Bone marrow smear
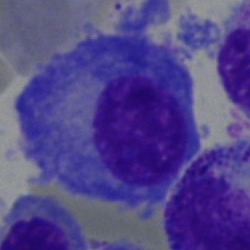Impression — plasmacyte.